250 by 250 pixels. Bone marrow aspirate smear. Pappenheim-stained.
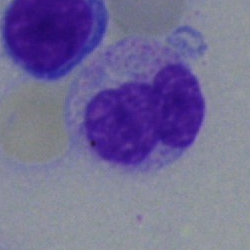Q: What is shown here?
A: A band neutrophil.